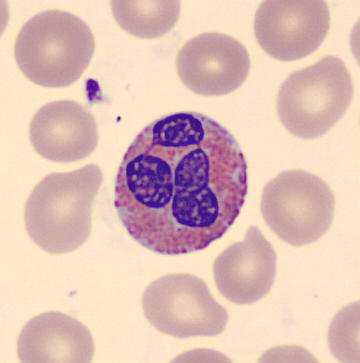Classification = eosinophilic granulocyte.

Peripheral blood film · 360×363.